Peripheral blood film.
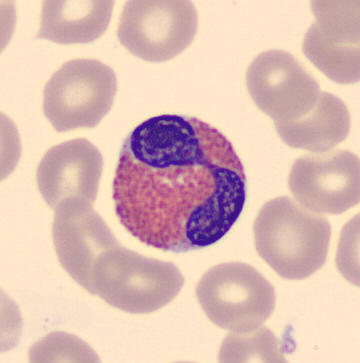Morphology — eosinophilic granulocyte.